Bone marrow aspirate smear · May-Grünwald-Giemsa stain:
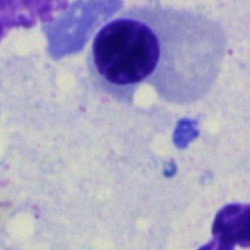The cell is nucleated red blood cell.